Bone marrow aspirate smear
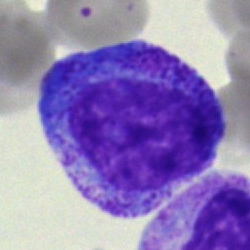Classification = promyelocyte.